Bone marrow smear.
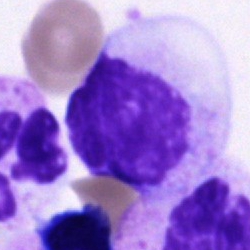Impression → unidentifiable cell.